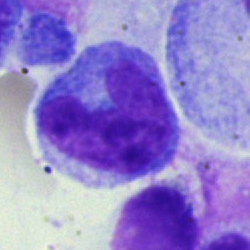
Cell: monocyte.